Brightfield, 40× oil-immersion objective; bone marrow aspirate smear:
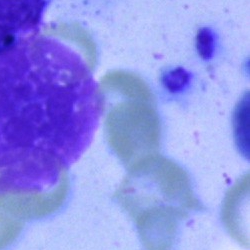{"cell_type": "artifact"}